Bone marrow aspirate smear; Pappenheim-stained; 40× oil immersion
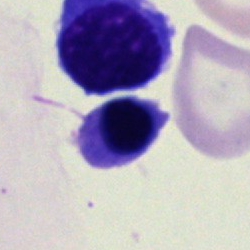 Impression — nucleated red cell.